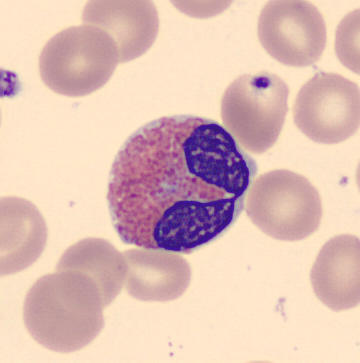
An eosinophil. Peripheral blood smear · 360×363.